Peripheral blood smear; 100× objective, oil immersion:
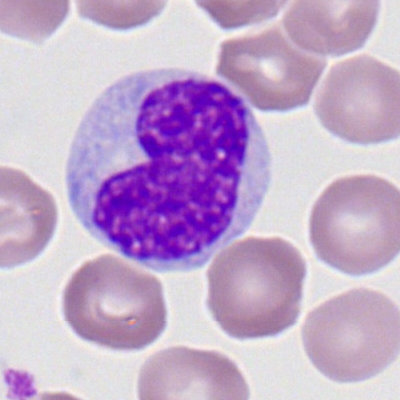

{"cell_type": "monocyte", "lineage": "myeloid"}